Bone marrow smear.
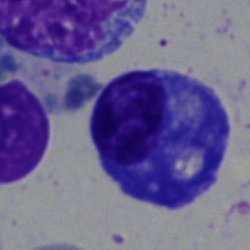Morphology consistent with a plasmacyte.